250×250 · single-cell crop · bone marrow smear.
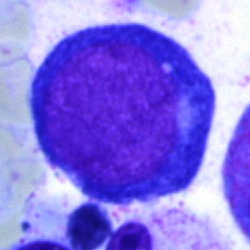Specimen: bone marrow smear.
Classification: pronormoblast.